Bone marrow smear; MGG-stained:
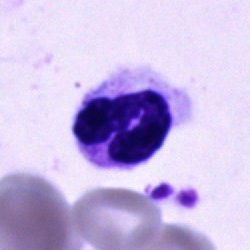Showing a segmented neutrophil.